Bone marrow aspirate smear; 250×250 px: 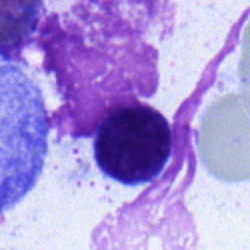Specimen: bone marrow aspirate smear.
Cell: lymphocyte.
Lineage: lymphoid.